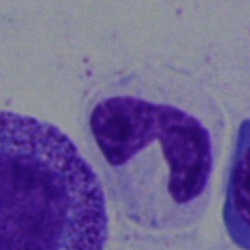Specimen: bone marrow smear.
Morphological class: polymorphonuclear neutrophil.
Lineage: myeloid.